Bone marrow smear — 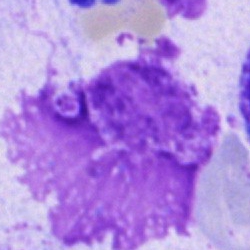 The classification is artifact.